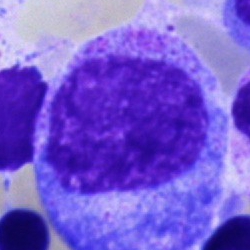
Cell at the center identified as a progranulocyte.